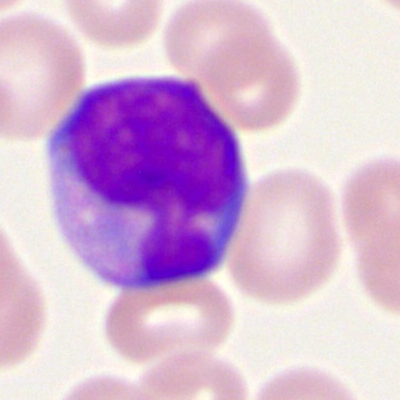

A myeloid blast.